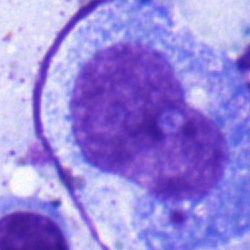 A progranulocyte on a bone marrow smear.